Cell of interest centered in the field. May-Grünwald-Giemsa stain. Bone marrow smear:
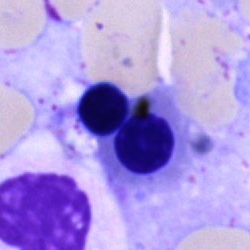Classification: unidentifiable cell.